Bone marrow smear. Cell of interest centered in the field. 40× oil immersion — 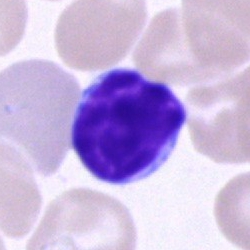 Morphological class — lymphocyte.